Bone marrow smear: 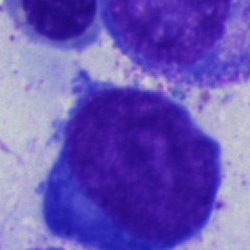
Q: What is shown here?
A: A blast.